Bone marrow smear.
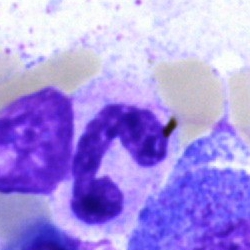 Showing a segmented neutrophil.